MGG-stained; bone marrow aspirate smear:
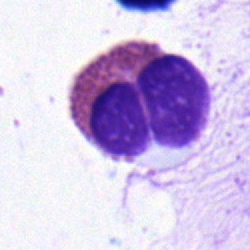

Morphology → eosinophil.